Bone marrow aspirate smear. Single-cell crop.
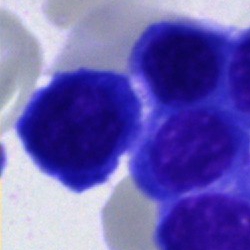
This is an erythroblast.